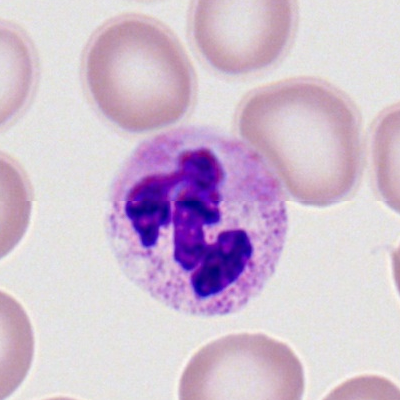Specimen: peripheral blood smear.
Classification: polymorphonuclear neutrophil.
Lineage: myeloid.